Bone marrow aspirate smear · cell of interest centered in the field — 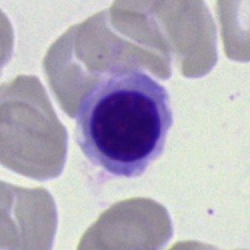 Cell = normoblast.